Bone marrow aspirate smear:
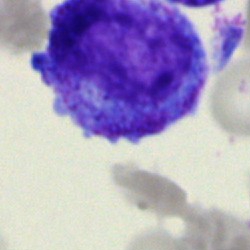

Morphology — promyelocyte.